Image size 250×250. Bone marrow aspirate smear — 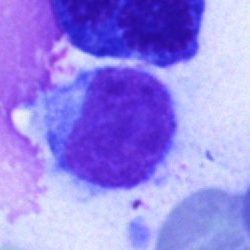
Specimen: bone marrow smear.
Morphological class: lymphocyte.
Lineage: lymphoid.